Bone marrow smear — 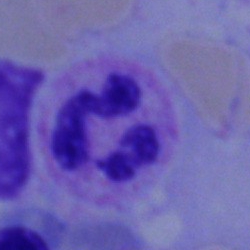
Cell: polymorphonuclear neutrophil.